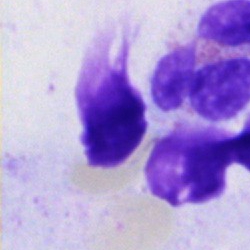

Morphological class — artefact.